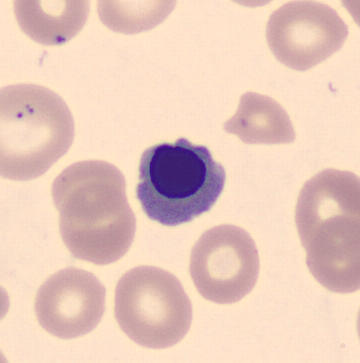Morphology — normoblast.